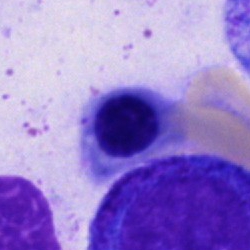
Q: What is the morphological classification of this cell?
A: An erythroblast.